Bone marrow aspirate smear; image size 250×250
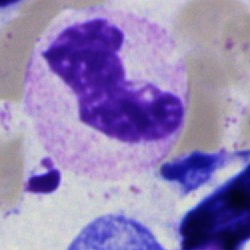
Band neutrophil.